Bone marrow aspirate smear — 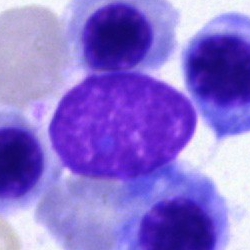Artefact.